Bone marrow aspirate smear: 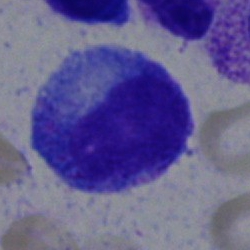

The cell shown is a myelocyte.